Pappenheim-stained. Bone marrow aspirate smear — 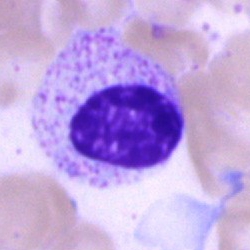 Classification: myelocyte.